Bone marrow smear. May-Grünwald-Giemsa/Pappenheim stain.
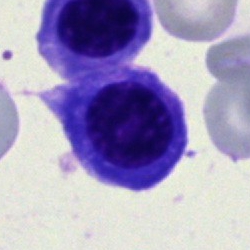
Showing an erythroblast.